Bone marrow smear
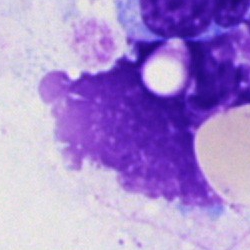 This is an artefact.